Bone marrow aspirate smear.
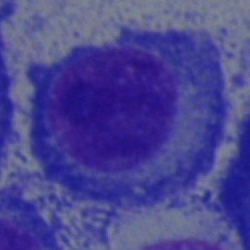
Q: Identify the cell.
A: A plasmacyte.